Bone marrow aspirate smear:
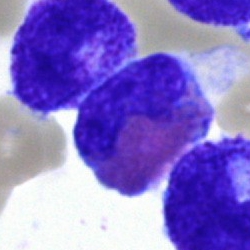The cell shown is an eosinophilic granulocyte.